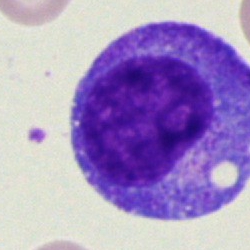
Specimen: bone marrow smear.
Cell type: promyelocyte.
Lineage: myeloid.